Bone marrow aspirate smear.
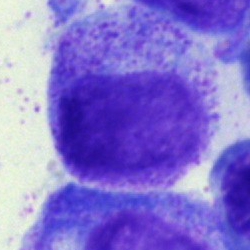Morphological class = myelocyte.